Bone marrow aspirate smear: 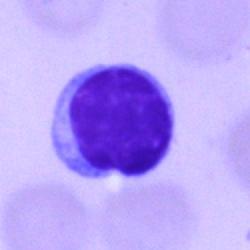

A lymphocyte.